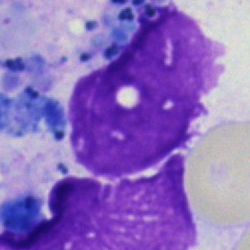

An artefact.